Bone marrow smear:
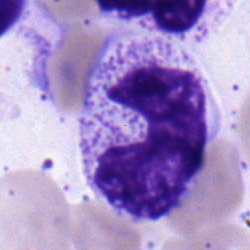
Cell type — stab cell.